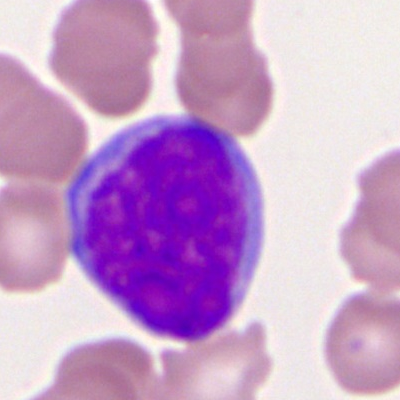 Impression — myeloid blast.